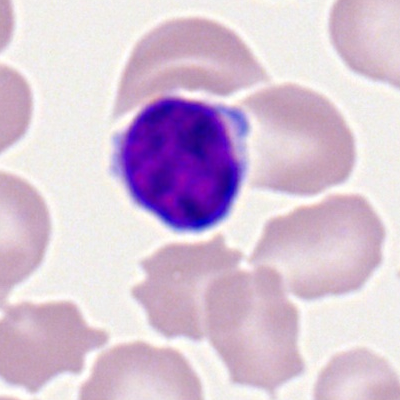 Morphology — typical lymphocyte.